Bone marrow smear — 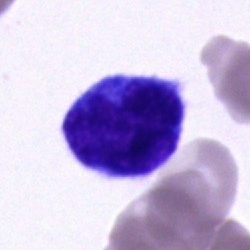Morphological class = monocyte.